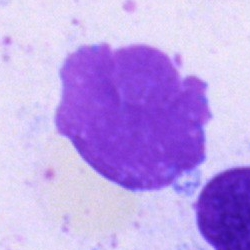 Morphology consistent with an artefact.